Bone marrow aspirate smear.
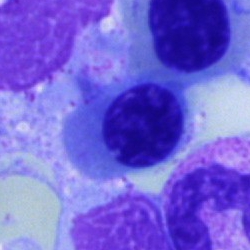 The cell is erythroblast.